Bone marrow smear: 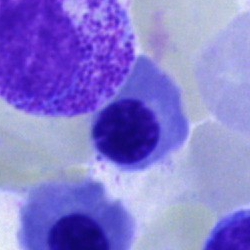 This is an erythroblast.